Bone marrow smear:
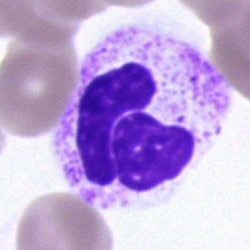The cell shown is a neutrophil (segmented).